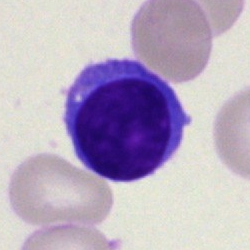

A lymphocyte on a bone marrow smear.